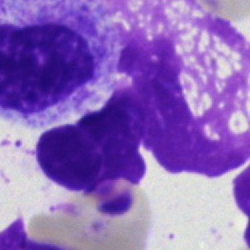

Morphology — artefact.